Peripheral blood film · M8 digital microscope (Precipoint), 100× oil immersion · single-cell crop.
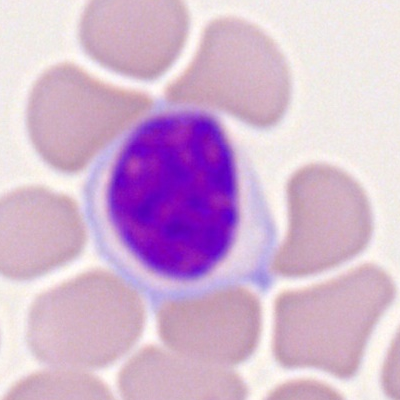
Typical lymphocyte.